Bone marrow smear — 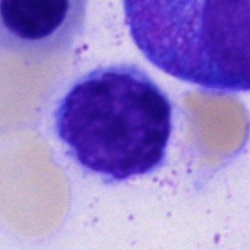
Cell type — lymphocyte.